Single-cell crop; bone marrow smear:
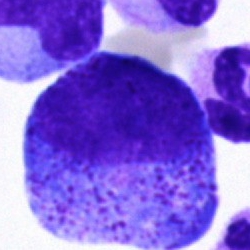 The cell shown is a promyelocyte.